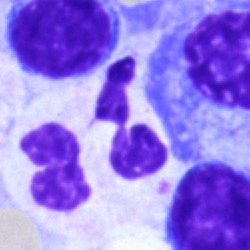

Q: What is the morphological classification of this cell?
A: This is a segmented neutrophil.